Bone marrow aspirate smear.
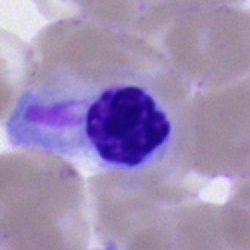
Nucleated red blood cell.